250×250 px. Pappenheim-stained. Bone marrow aspirate smear: 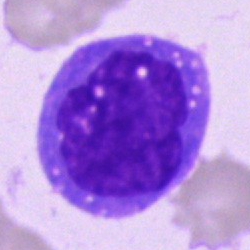Morphology consistent with a monocyte.